Bone marrow aspirate smear · 40× oil immersion.
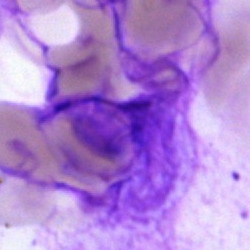

This is an artefact.